Bone marrow aspirate smear: 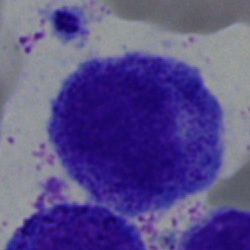 The cell shown is a progranulocyte.